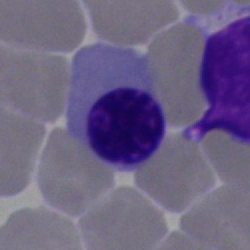

Specimen: bone marrow smear.
Cell: erythroblast.